Brightfield microscopy, 40× oil immersion · 250 by 250 pixels · bone marrow aspirate smear.
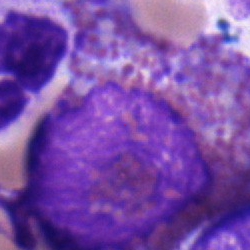
{"cell_type": "eosinophil"}